Bone marrow aspirate smear: 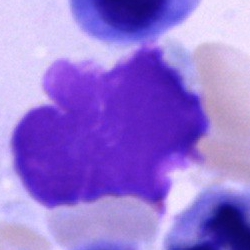
{"cell_type": "artefact"}